40× objective, oil immersion. Bone marrow aspirate smear: 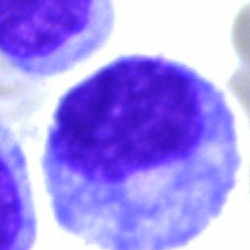 Cell type — progranulocyte.